Bone marrow aspirate smear: 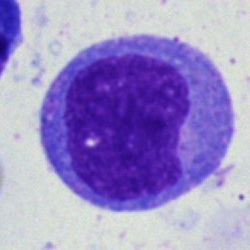

Q: What is the morphological classification of this cell?
A: It is a monocyte.